Bone marrow aspirate smear; Pappenheim-stained
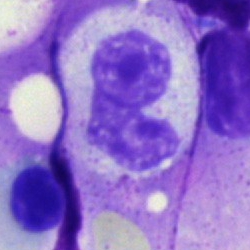
Morphology — band-form neutrophil.